Bone marrow aspirate smear: 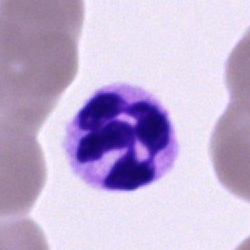
Specimen: bone marrow smear.
Cell: segmented neutrophil.
Lineage: myeloid.